Field centered on one cell · bone marrow smear: 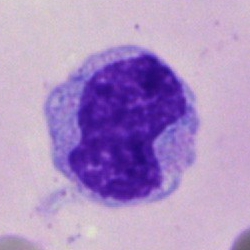

Cell at the center identified as an artefact.